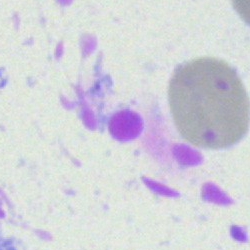

{"cell_type": "artefact"}